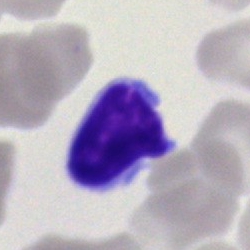

Cell — lymphocyte.